Bone marrow aspirate smear — 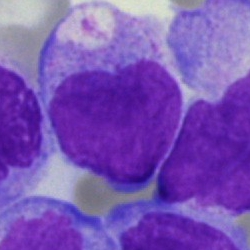
Cell at the center identified as a blast.